Bone marrow aspirate smear · 40× objective, oil immersion: 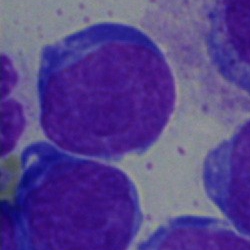Specimen: bone marrow aspirate smear.
Classification: blast cell.